Bone marrow smear; brightfield microscopy, 40× oil immersion.
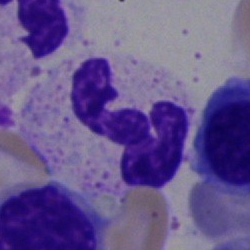
Specimen: bone marrow smear.
Classification: neutrophil (segmented).
Lineage: myeloid.